Bone marrow aspirate smear. 250×250. 40× oil immersion — 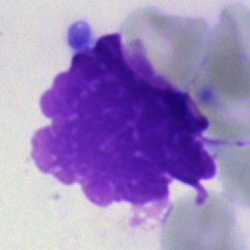 Morphology consistent with an artifact.